Bone marrow aspirate smear.
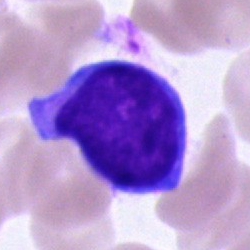
Showing a blast cell.